Bone marrow smear:
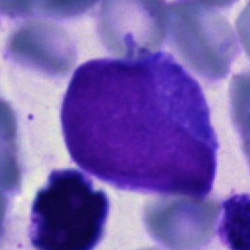

Showing a blast.